Peripheral blood smear.
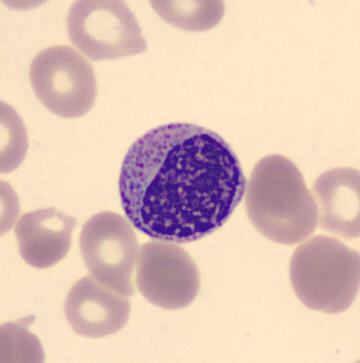
Myelocyte.